100× oil immersion; peripheral blood film:
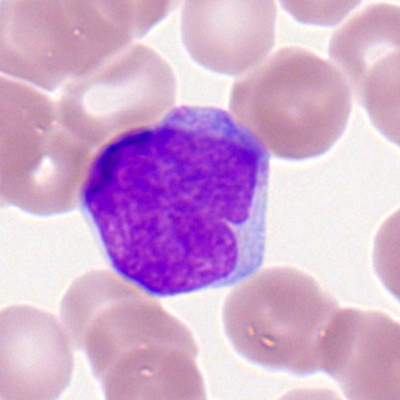 Specimen: peripheral blood film.
Classification: myeloblast.
Lineage: myeloid.